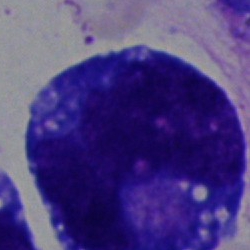 Classification — blast cell.